Bone marrow smear.
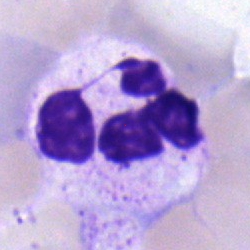The classification is segmented neutrophil.